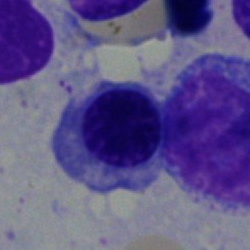Morphology → erythroblast.